Bone marrow smear · 250×250
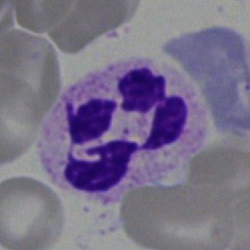
Morphology consistent with a neutrophil (segmented).